Single-cell crop; peripheral blood film: 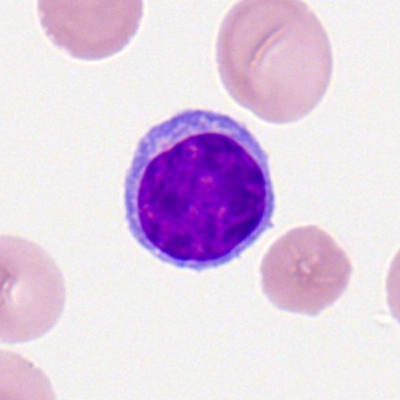 Cell = lymphocyte.